Bone marrow smear — 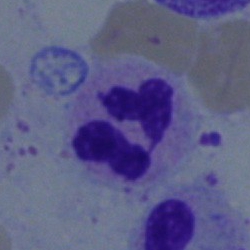 Segmented neutrophil.